Bone marrow smear
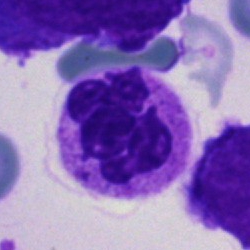
This is a neutrophil (segmented).